Bone marrow smear:
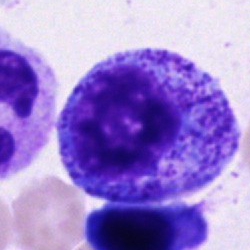The cell is promyelocyte.